Bone marrow smear:
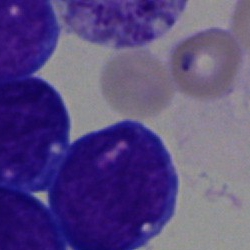 A blast.